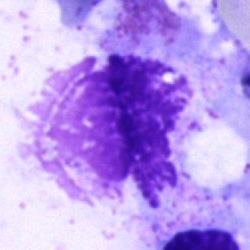

Cell type = artefact.